Bone marrow smear
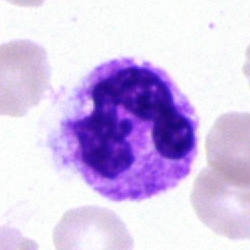

The cell type is polymorphonuclear neutrophil.